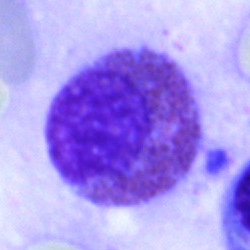{"cell_type": "eosinophil", "lineage": "myeloid"}